Bone marrow aspirate smear
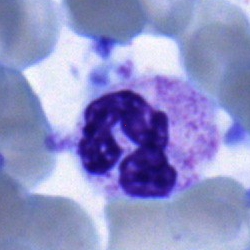
Showing a neutrophil (segmented).